Bone marrow aspirate smear: 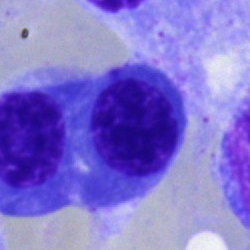 Cell at the center identified as an erythroblast.